Bone marrow smear.
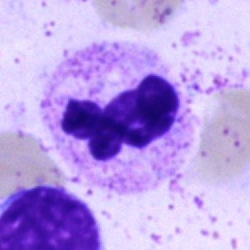The cell shown is a segmented neutrophil.